Bone marrow aspirate smear:
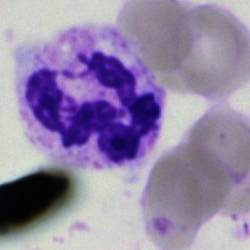Specimen: bone marrow smear.
Cell: neutrophil (segmented).